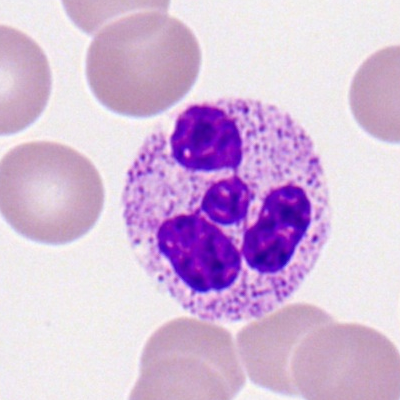 Q: Identify the cell.
A: It is a segmented neutrophil.